Bone marrow smear
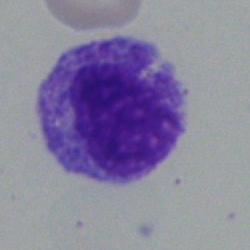

Cell = myelocyte.